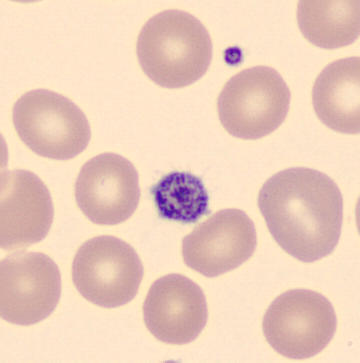 Classification = platelet (thrombocyte). Peripheral blood film; MGG stain.